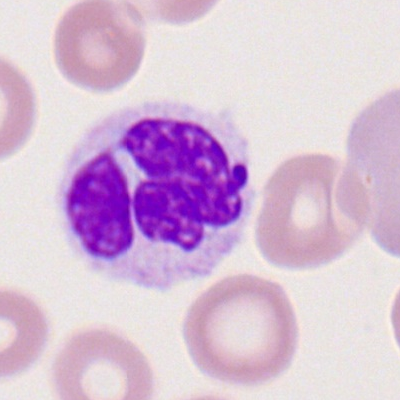

Morphological class: monocyte.